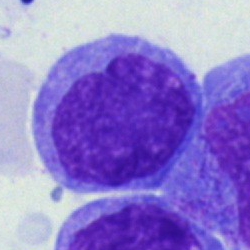Specimen: bone marrow smear.
Cell: monocyte.